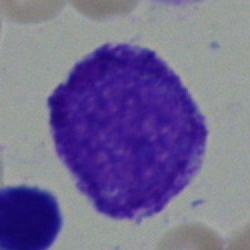

Q: Which cell type is shown here?
A: It is a blast.